Bone marrow aspirate smear: 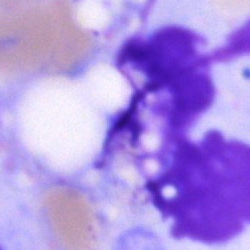 {"cell_type": "artifact"}